Peripheral blood film. Cell of interest centered in the field.
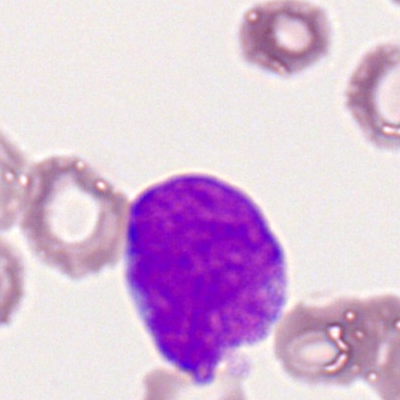 Morphology consistent with a myeloblast.